Bone marrow smear. 40× oil immersion.
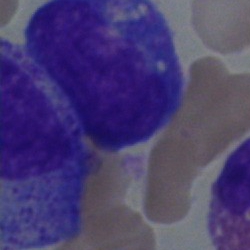
Cell at the center identified as a blast.